Bone marrow smear
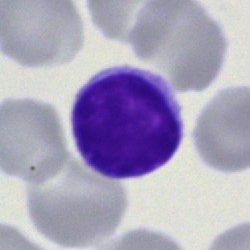Cell type: lymphocyte.